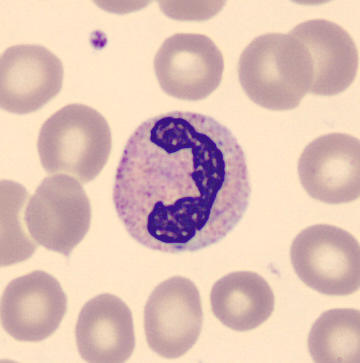Morphological class: band-form neutrophil. Cell of interest centered in the field; peripheral blood smear.